250×250. Bone marrow smear — 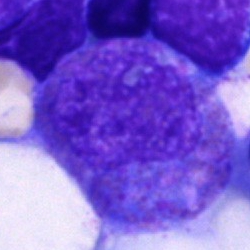 {"cell_type": "eosinophil"}